40× objective, oil immersion. Single-cell crop. Bone marrow smear.
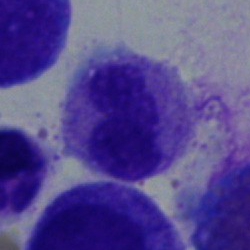

Specimen: bone marrow smear.
Cell type: band-form neutrophil.
Lineage: myeloid.